Bone marrow smear:
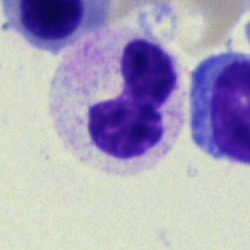 {"cell_type": "stab cell", "lineage": "myeloid"}